Bone marrow aspirate smear:
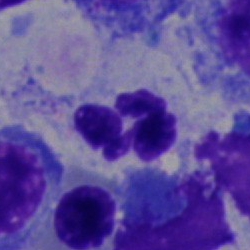 Specimen: bone marrow aspirate smear.
Cell type: polymorphonuclear neutrophil.